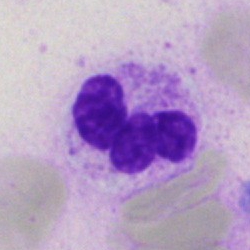

Cell type: polymorphonuclear neutrophil.